Cropped around one cell · bone marrow smear
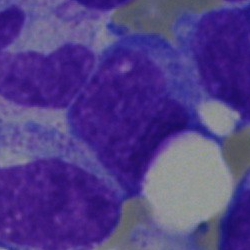
Q: What is shown here?
A: This is a blast.